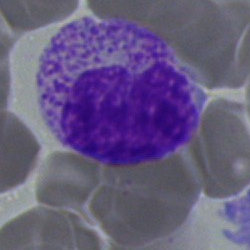
A metamyelocyte.